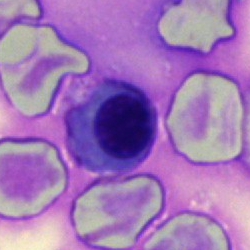 {"cell_type": "erythroblast", "lineage": "erythroid"}